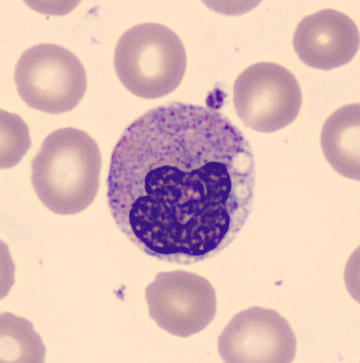 Q: What cell is this?
A: Metamyelocyte.
Preparation: Peripheral blood film.